Bone marrow smear; 250×250; MGG-stained
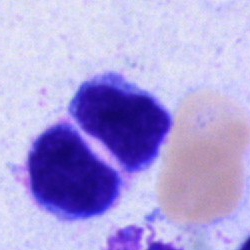 {"cell_type": "lymphocyte", "lineage": "lymphoid"}